Image size 250×250. Bone marrow smear. Brightfield microscopy, 40× oil immersion:
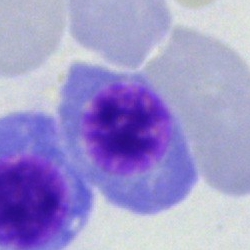 A normoblast.